Bone marrow aspirate smear. Field centered on one cell: 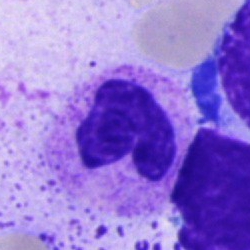

Segmented neutrophil.